Bone marrow smear — 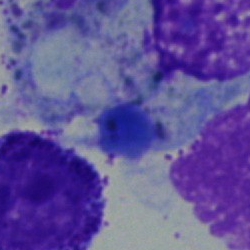

Impression → artefact.